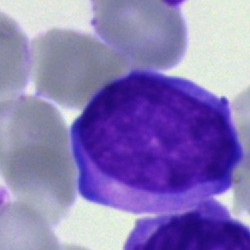
Cell = blast.